Peripheral blood film: 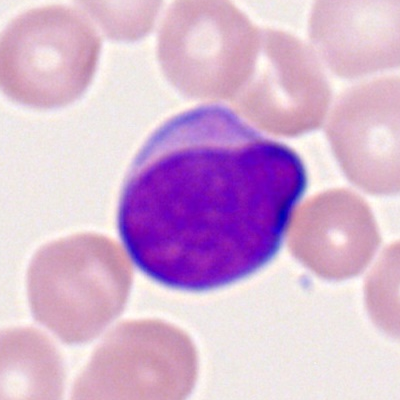

Morphological class — myeloblast.